400×400 px. Peripheral blood film.
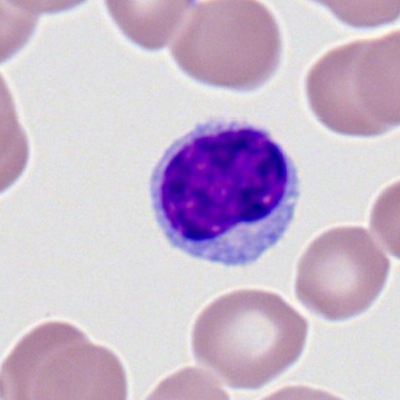Cell type — typical lymphocyte.